250×250 px; bone marrow aspirate smear.
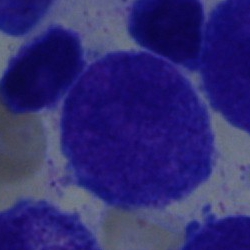

Cell type: blast cell.